Bone marrow smear: 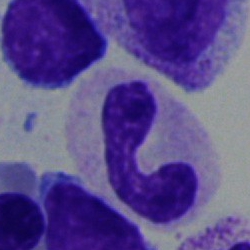 Q: Which cell type is shown here?
A: It is a neutrophil (band).